Bone marrow smear — 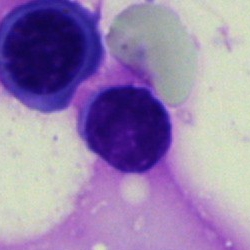

Specimen: bone marrow aspirate smear.
Morphological class: lymphocyte.
Lineage: lymphoid.